Peripheral blood smear. Romanowsky stain. 100× oil immersion — 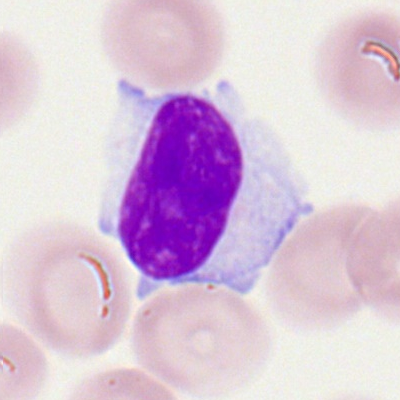Cell = typical lymphocyte.